Bone marrow aspirate smear
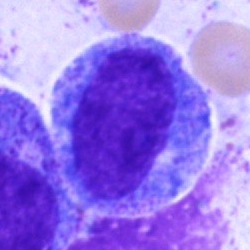
Morphological class = promyelocyte.